Bone marrow smear: 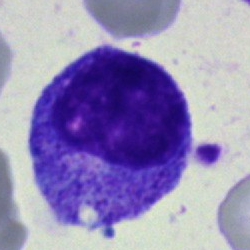Morphology — progranulocyte.